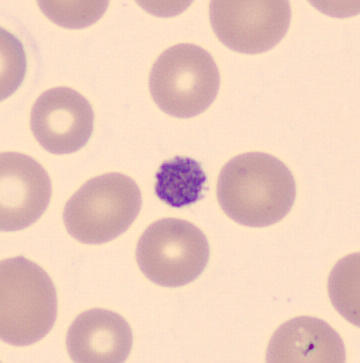
Showing a thrombocyte.

Acquisition: Peripheral blood smear. May Grünwald-Giemsa stain.